40× objective, oil immersion · bone marrow smear:
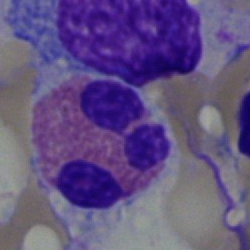Eosinophil.